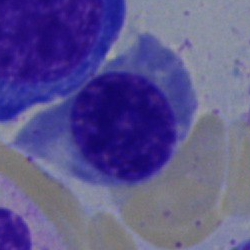 Impression — normoblast.